Romanowsky-stained · peripheral blood film.
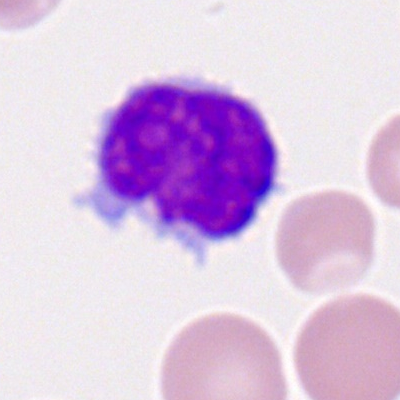Q: What is shown here?
A: This is a typical lymphocyte.